Bone marrow aspirate smear
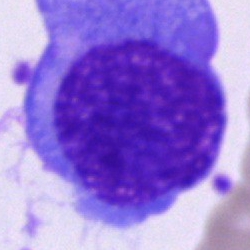 Specimen: bone marrow aspirate smear.
Classification: plasmacyte.
Lineage: lymphoid.